Bone marrow smear
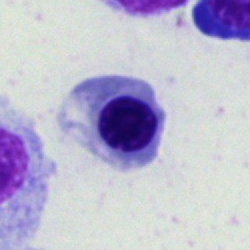
{"cell_type": "normoblast"}